Peripheral blood smear: 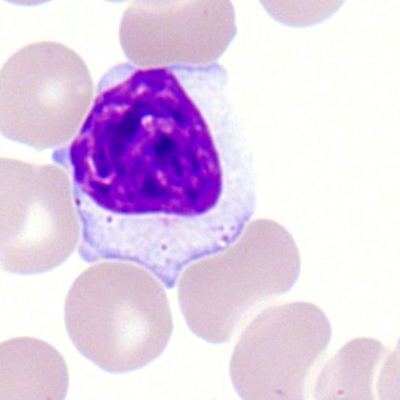This is a typical lymphocyte.